Bone marrow smear · 40× objective, oil immersion
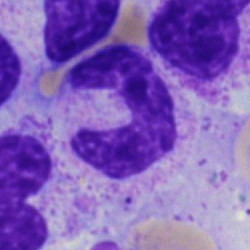
Morphology consistent with a stab cell.